Bone marrow smear.
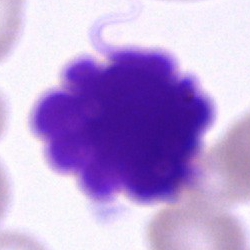 Showing an artifact.